Bone marrow aspirate smear: 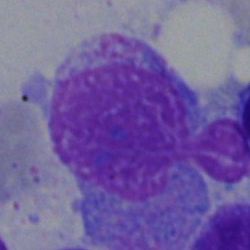 The classification is artifact.